Image size 250×250 · bone marrow aspirate smear: 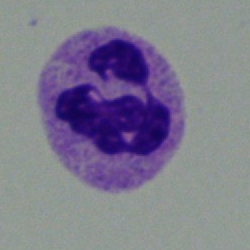 Classification: neutrophil (segmented).